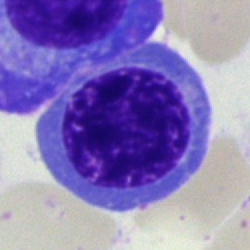Cell at the center identified as a normoblast.